Bone marrow aspirate smear. 250 by 250 pixels: 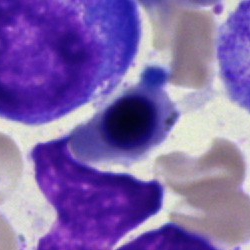 Q: Which cell type is shown here?
A: Normoblast.